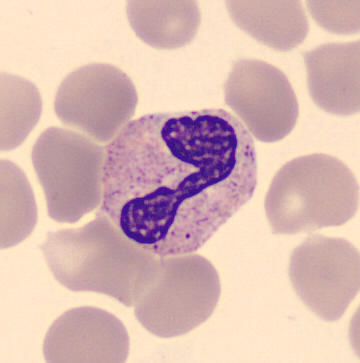Classification: segmented neutrophil. Image size 360×363; peripheral blood film.